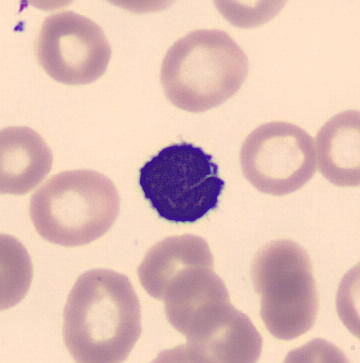
Acquisition: Cell of interest centered in the field. Peripheral blood film. Morphology — lymphocyte.